Bone marrow aspirate smear.
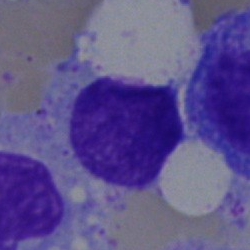 Q: Which cell type is shown here?
A: Lymphocyte.